Bone marrow aspirate smear.
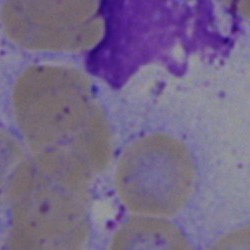 {"cell_type": "artefact"}